Romanowsky stain · peripheral blood smear: 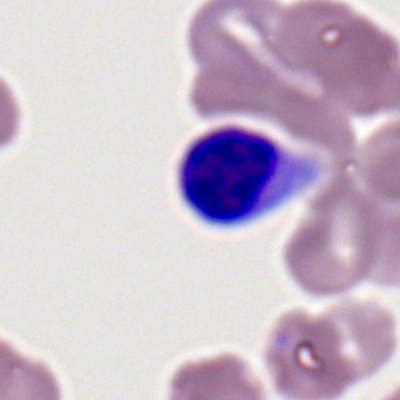
Specimen: peripheral blood smear.
Classification: lymphocyte.